Bone marrow smear · Pappenheim-stained · brightfield microscopy, 40× oil immersion
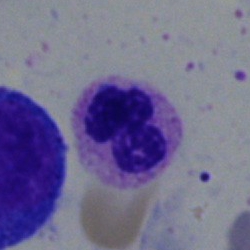
Q: Identify the cell.
A: A polymorphonuclear neutrophil.